May-Grünwald-Giemsa stain · bone marrow aspirate smear.
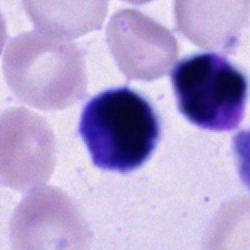

Q: Identify the cell.
A: This is an unidentifiable cell.